Cell of interest centered in the field. Brightfield microscopy, 40× oil immersion. Bone marrow aspirate smear:
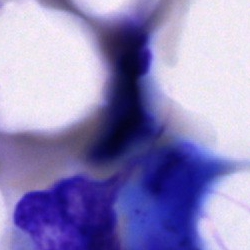 Morphological class = artefact.